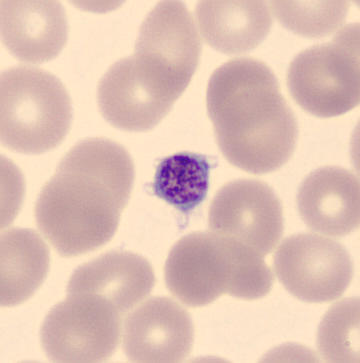
Platelet.

360×363 px; MGG-stained; peripheral blood smear.